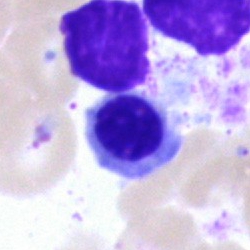{"cell_type": "nucleated red blood cell", "lineage": "erythroid"}